Bone marrow aspirate smear:
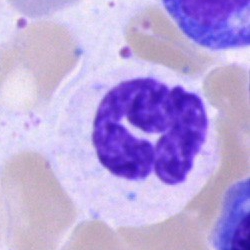 Specimen: bone marrow aspirate smear.
Morphological class: polymorphonuclear neutrophil.
Lineage: myeloid.